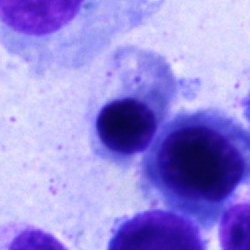
Cell = normoblast.